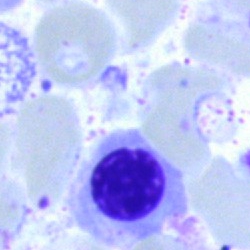 The cell shown is an erythroblast.